Bone marrow smear:
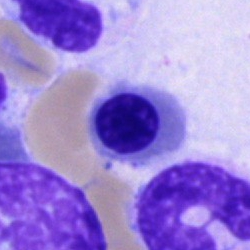
Q: Identify the cell.
A: Nucleated red blood cell.